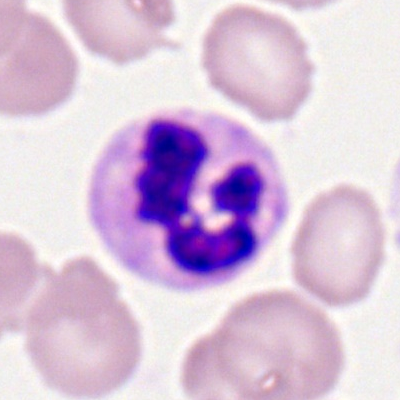 Morphological class = polymorphonuclear neutrophil.